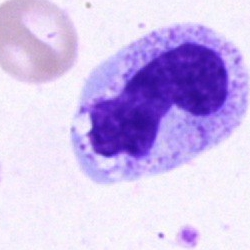Bone marrow smear showing a segmented neutrophil.